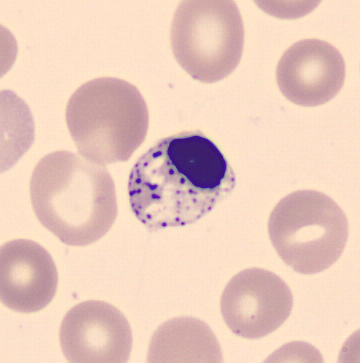

Peripheral blood smear.

Morphology consistent with a nucleated red cell.